Bone marrow aspirate smear: 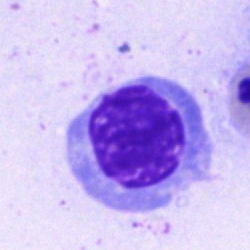 Morphology consistent with a normoblast.